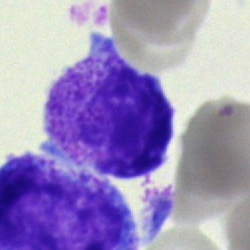
Cell — polymorphonuclear neutrophil.